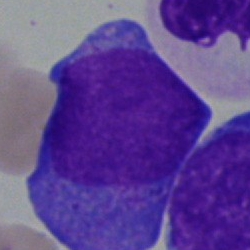{"cell_type": "blast"}